Romanowsky-type stain; peripheral blood film; brightfield, 100× oil-immersion objective.
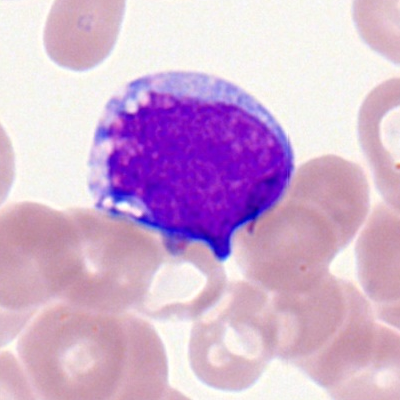

This is a myeloid blast.